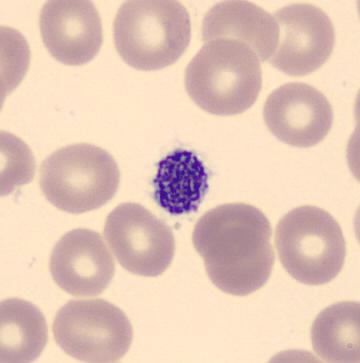 Acquisition: Peripheral blood film · 360 by 363 pixels · MGG stain.
A platelet.